Bone marrow smear:
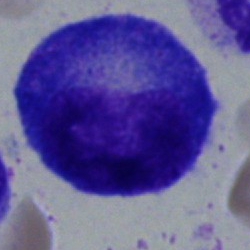 This is a promyelocyte.